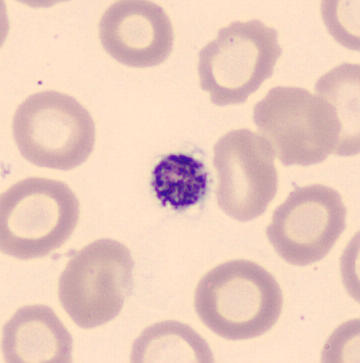
Q: What is shown here?
A: It is a platelet.